Cell of interest centered in the field; bone marrow aspirate smear; 250×250: 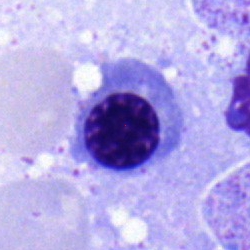
Specimen: bone marrow smear.
Cell type: nucleated red cell.